Bone marrow aspirate smear
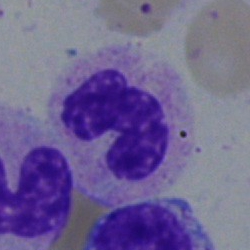 Morphology consistent with a polymorphonuclear neutrophil.